Brightfield, 40× oil-immersion objective. Bone marrow smear
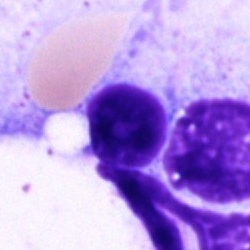Specimen: bone marrow smear.
Cell: artefact.